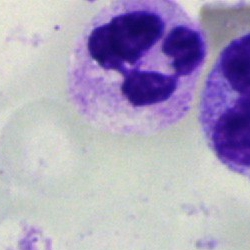

Cell type: segmented neutrophil.